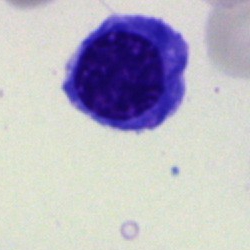
A normoblast.